Bone marrow smear:
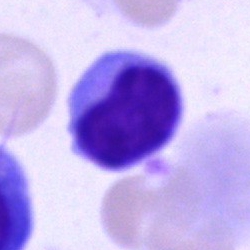 Showing a lymphocyte.